Bone marrow aspirate smear:
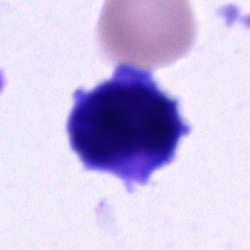
Showing a blast.